Bone marrow aspirate smear · 250×250 px.
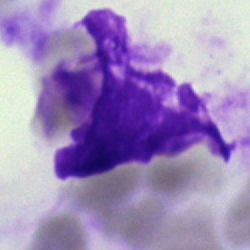

{"cell_type": "artifact"}